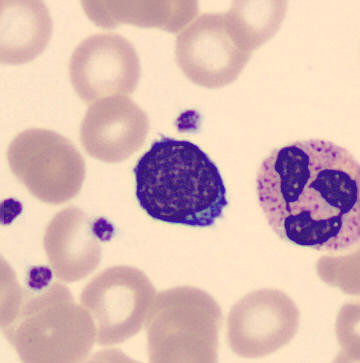
Preparation: Peripheral blood smear.
Q: Identify the cell.
A: It is a lymphocyte.